Bone marrow smear; cropped around one cell
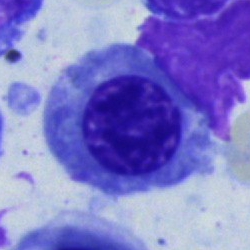 Nucleated red cell.